Pappenheim-stained; bone marrow aspirate smear; 40× objective, oil immersion
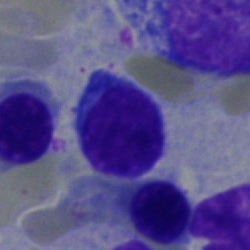

Showing a lymphocyte.